Bone marrow smear
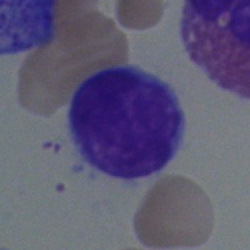Cell at the center identified as a lymphocyte.